Bone marrow aspirate smear · brightfield microscopy, 40× oil immersion: 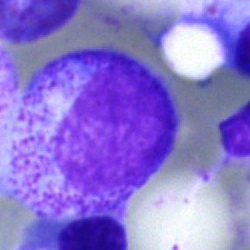Cell: myelocyte.